Peripheral blood film:
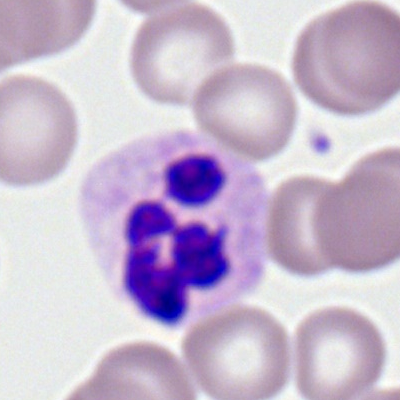

Q: Identify the cell.
A: This is a segmented neutrophil.